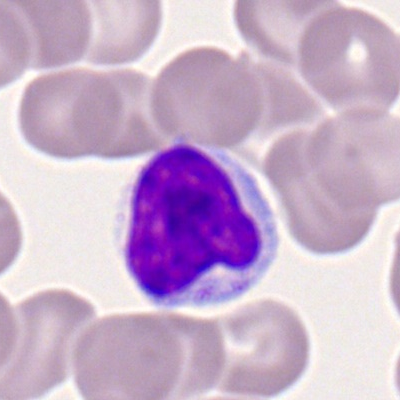 {"cell_type": "lymphocyte"}